40× oil immersion · bone marrow aspirate smear · 250×250 — 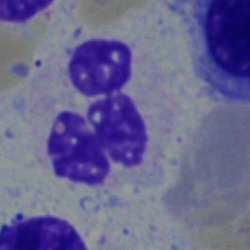

A neutrophil (segmented).